250×250 px. Bone marrow aspirate smear: 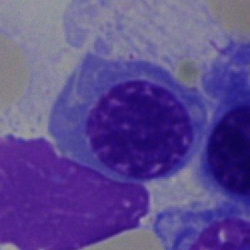 Cell type = erythroblast.